Bone marrow smear. 40× objective, oil immersion
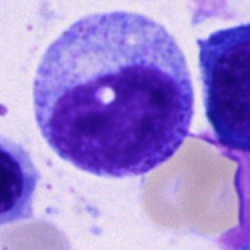

Morphology consistent with a promyelocyte.